Bone marrow smear. 250×250 px. MGG-stained — 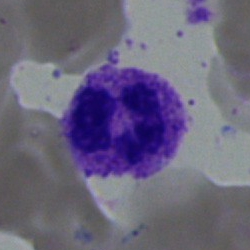Cell: neutrophil (segmented).